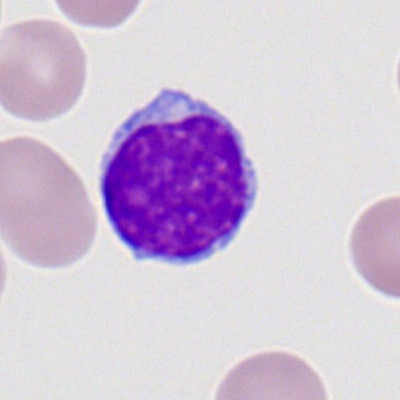Single-cell crop from a peripheral blood smear: typical lymphocyte.